Bone marrow smear — 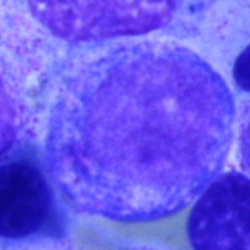
A promyelocyte.